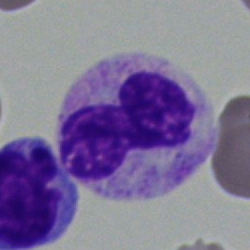

A neutrophil (band).